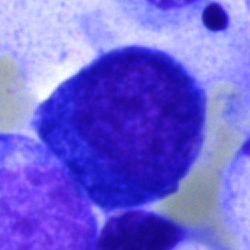

Q: Which cell type is shown here?
A: Normoblast.